Bone marrow smear: 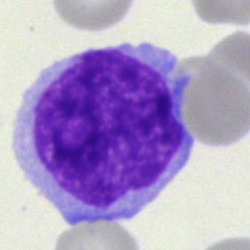 Q: What cell is this?
A: A lymphocyte (immature).